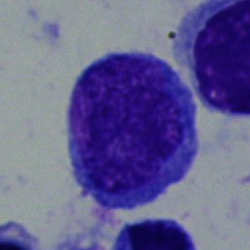 {"cell_type": "blast cell"}